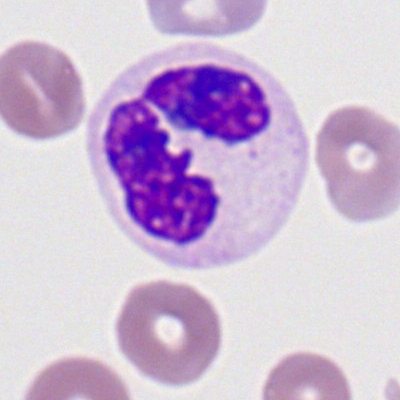

Peripheral blood film, cell at the center — segmented neutrophil.